Brightfield, 40× oil-immersion objective. Bone marrow aspirate smear:
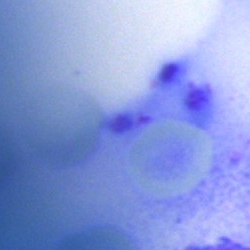
Cell type = artefact.